Bone marrow aspirate smear.
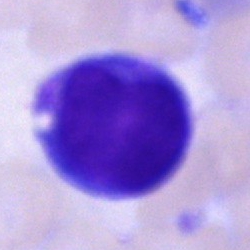 Cell type: unidentifiable cell.